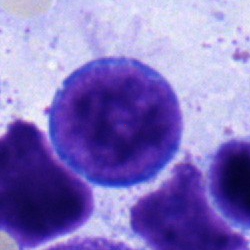Morphology consistent with a lymphocyte.